Bone marrow aspirate smear.
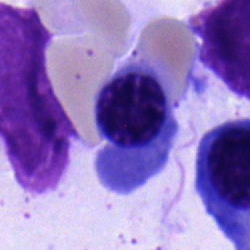 An erythroblast.